Peripheral blood film:
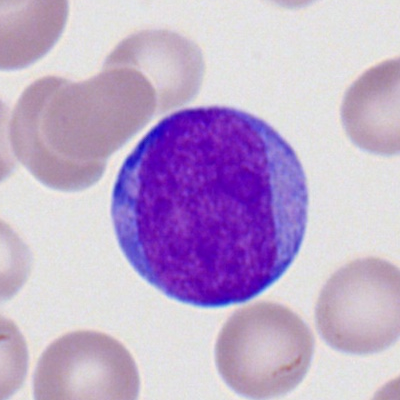 A myeloblast.